Bone marrow aspirate smear; May-Grünwald-Giemsa/Pappenheim stain: 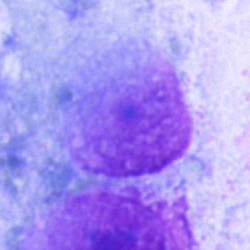 The cell shown is an artifact.